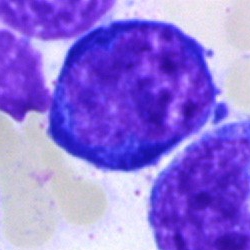
Morphology — normoblast.